Bone marrow aspirate smear
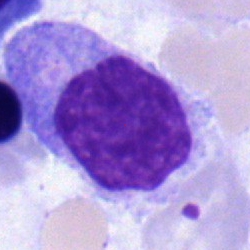

This is a monocyte.